400×400 px; peripheral blood film; single-cell crop.
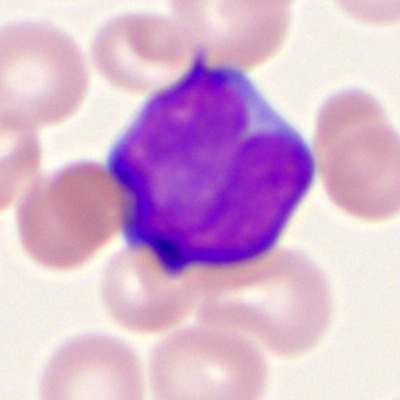

Impression — myeloid blast.